Bone marrow smear. May-Grünwald-Giemsa/Pappenheim stain. Brightfield, 40× oil-immersion objective
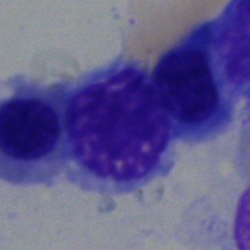Specimen: bone marrow aspirate smear.
Morphological class: normoblast.